Bone marrow smear; single-cell crop: 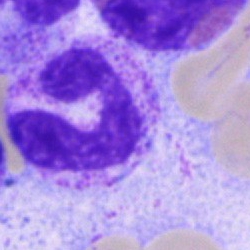 {"cell_type": "neutrophil (band)", "lineage": "myeloid"}